Bone marrow smear; cell of interest centered in the field — 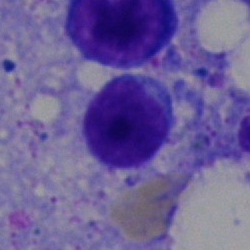 The cell type is lymphocyte.